Bone marrow aspirate smear — 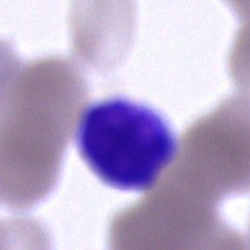

A lymphocyte.